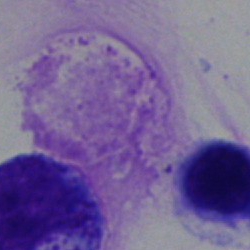

Specimen: bone marrow smear.
Classification: artifact.